Bone marrow smear.
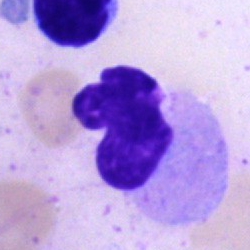

Q: What is shown here?
A: This is an artifact.